Bone marrow smear
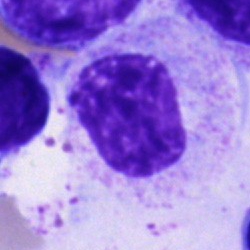 Classification = unidentifiable cell.